Bone marrow smear. 40× objective, oil immersion: 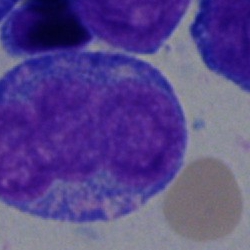

Morphological class = blast cell.